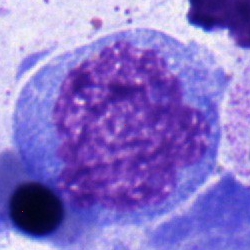Cell at the center identified as a blast.